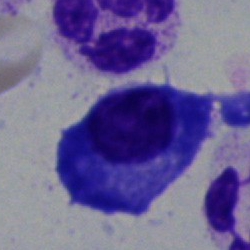

Q: Which cell type is shown here?
A: It is a plasmacyte.